Bone marrow aspirate smear · brightfield, 40× oil-immersion objective.
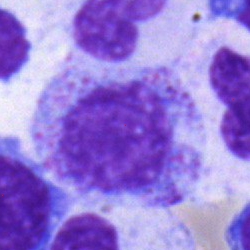 Impression — myelocyte.